250×250. Bone marrow smear:
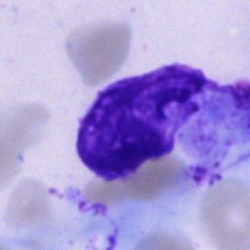

Impression — artefact.